Bone marrow aspirate smear
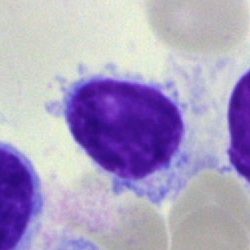
Hairy cell.